Bone marrow smear · 40× oil immersion:
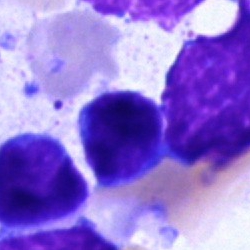

Q: What cell is this?
A: This is a lymphocyte.